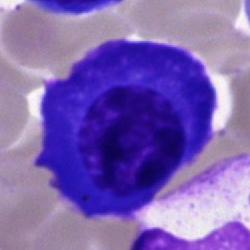Cell at the center identified as a plasmacyte.